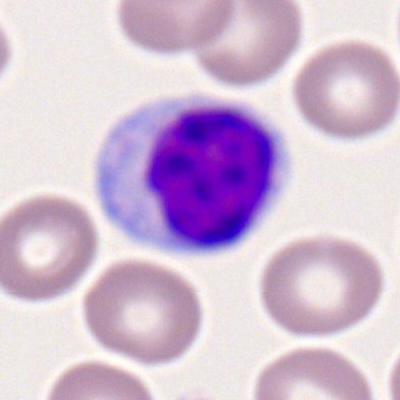Q: What type of cell is this?
A: Lymphocyte.